Bone marrow smear · cropped around one cell.
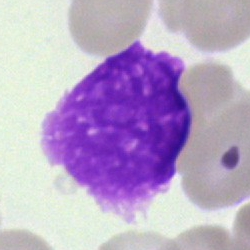The classification is artifact.